Bone marrow aspirate smear
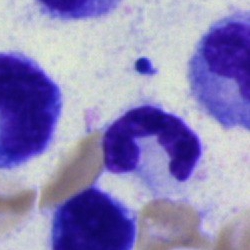
Impression — neutrophil (segmented).